Bone marrow aspirate smear; 250 by 250 pixels; cropped around one cell
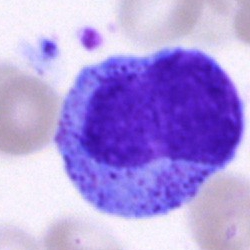
Morphology — progranulocyte.